Single-cell crop. 250×250. Bone marrow smear.
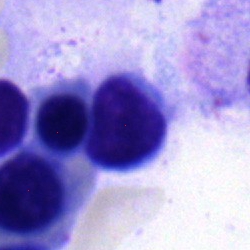

Specimen: bone marrow smear.
Classification: lymphocyte.
Lineage: lymphoid.